Bone marrow aspirate smear: 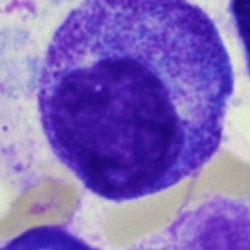
Morphology — promyelocyte.